May-Grünwald-Giemsa stain. Brightfield microscopy, 40× oil immersion. Bone marrow smear:
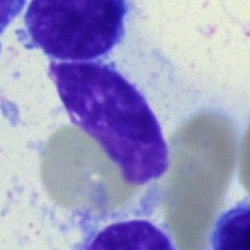 Morphology — artifact.